Bone marrow aspirate smear:
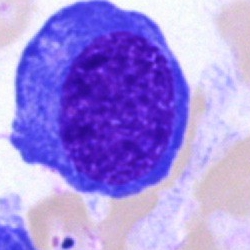Morphological class = normoblast.